40× oil immersion; bone marrow aspirate smear:
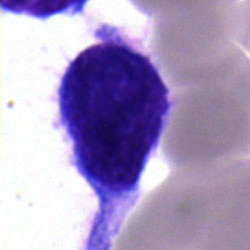

{"cell_type": "blast"}